May-Grünwald-Giemsa stain. Brightfield, 40× oil-immersion objective. Bone marrow aspirate smear.
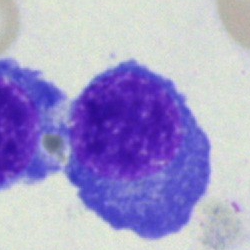 Plasmacyte.